250 by 250 pixels · bone marrow smear · 40× oil immersion: 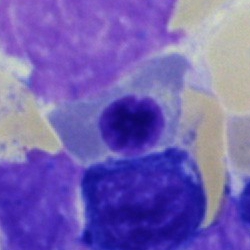 Morphology consistent with a nucleated red blood cell.